Bone marrow aspirate smear; 40× objective, oil immersion.
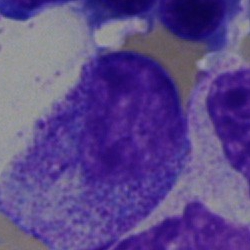 {"cell_type": "promyelocyte"}